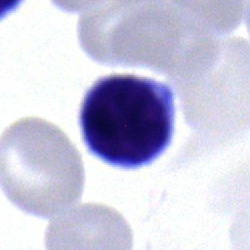 The cell shown is a lymphocyte.